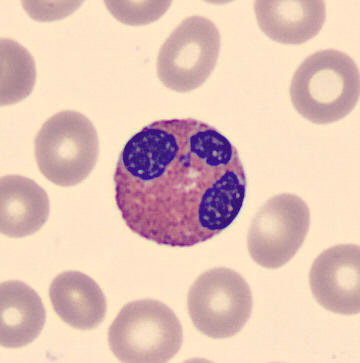
Specimen: peripheral blood film.
Cell: eosinophil.
Lineage: myeloid.